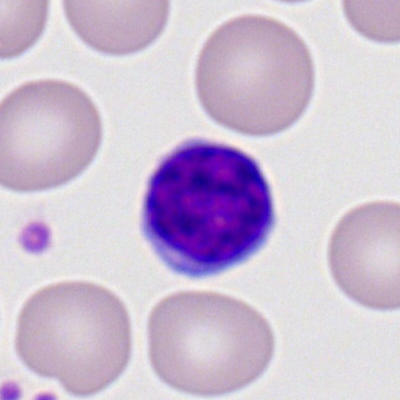This is a typical lymphocyte.